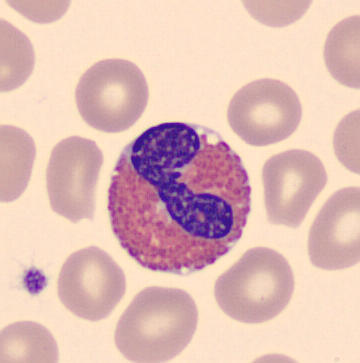

Cell: eosinophilic granulocyte.